40× oil immersion; bone marrow smear; MGG-stained:
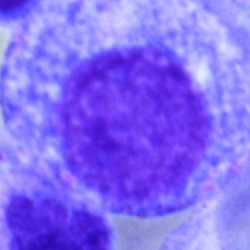Morphology consistent with a progranulocyte.